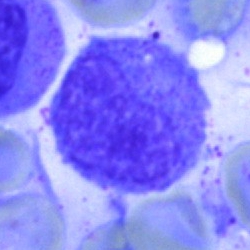Classification — unidentifiable cell.